Bone marrow aspirate smear — 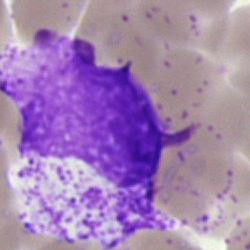An artefact.